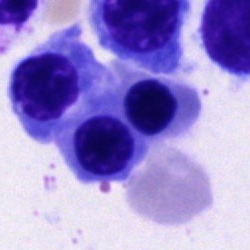
The cell is nucleated red blood cell.